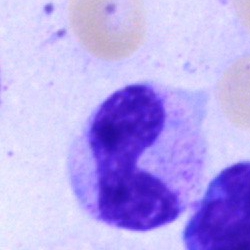Classification = neutrophil (band).